Bone marrow aspirate smear
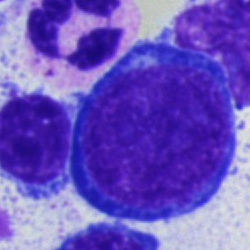The cell is pronormoblast.